Bone marrow aspirate smear
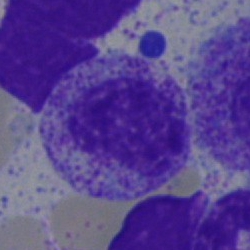Classification = myelocyte.